Peripheral blood film:
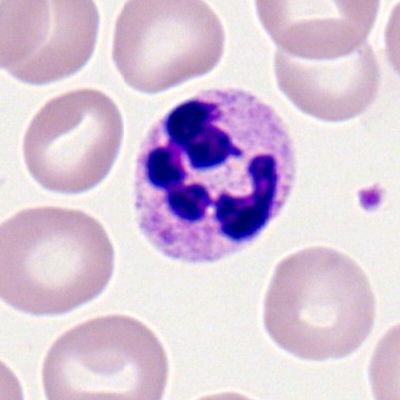
Cell at the center identified as a polymorphonuclear neutrophil.